Bone marrow aspirate smear; brightfield microscopy, 40× oil immersion; cropped around one cell:
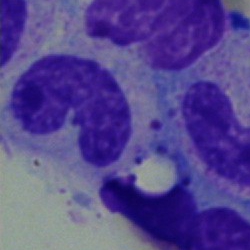

Cell at the center identified as a band neutrophil.